Peripheral blood film: 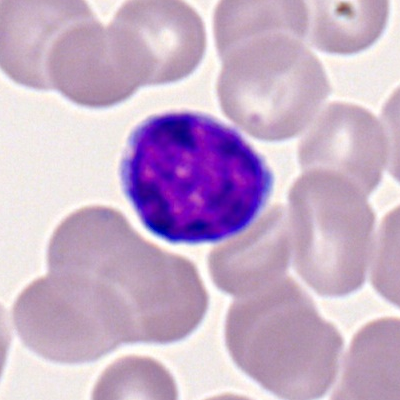
The cell shown is a lymphocyte.